Bone marrow aspirate smear — 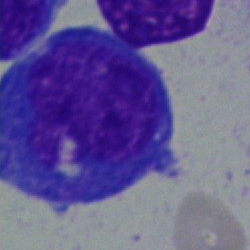
Morphology — blast.